MGG-stained. Bone marrow smear — 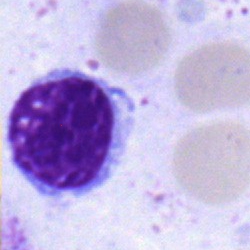 Morphology consistent with a lymphocyte.